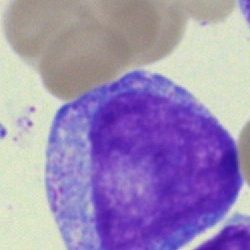{"cell_type": "promyelocyte", "lineage": "myeloid"}